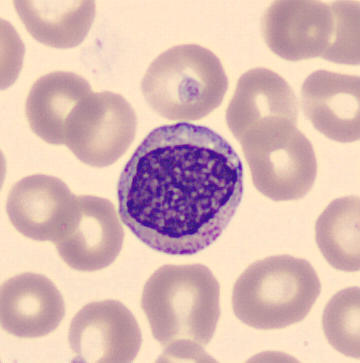Specimen: peripheral blood film.
Cell type: myelocyte.
Lineage: myeloid.